Bone marrow smear · brightfield microscopy, 40× oil immersion · field centered on one cell
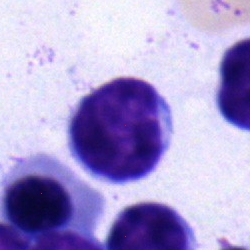 Cell type: lymphocyte.